Peripheral blood film — 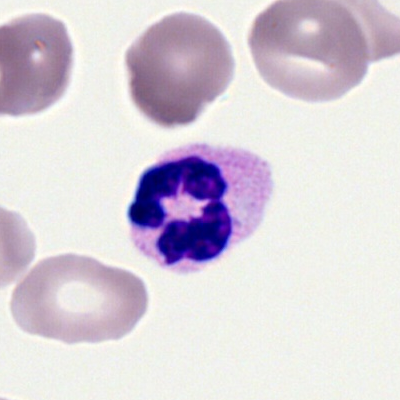
Classification = polymorphonuclear neutrophil.